Bone marrow smear:
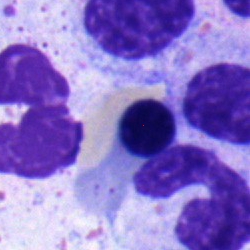

Q: What is shown here?
A: Nucleated red blood cell.